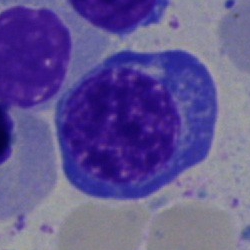 An erythroblast.